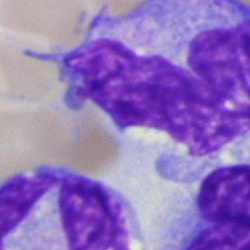The cell is monocyte.